Bone marrow smear · brightfield microscopy, 40× oil immersion: 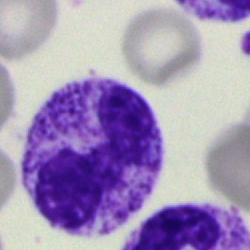{"cell_type": "segmented neutrophil"}